Romanowsky stain; peripheral blood smear; 400 by 400 pixels: 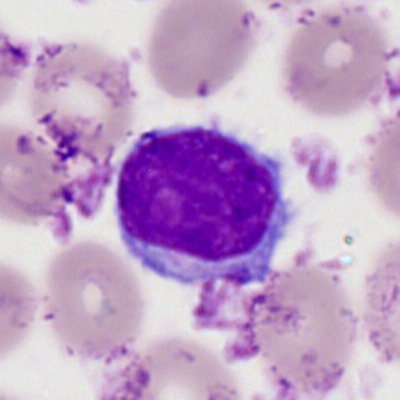Q: What is shown here?
A: It is a typical lymphocyte.